Peripheral blood smear
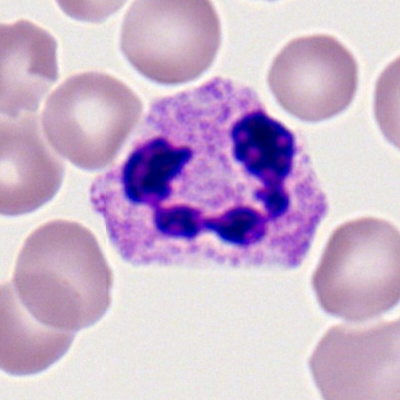
Neutrophil (segmented).